Bone marrow smear · 250×250 px
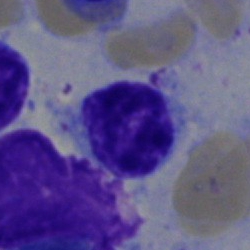Showing a lymphocyte.